Bone marrow smear. Cropped around one cell: 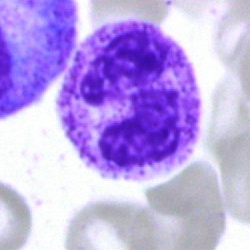
Q: What is the morphological classification of this cell?
A: It is a neutrophil (segmented).